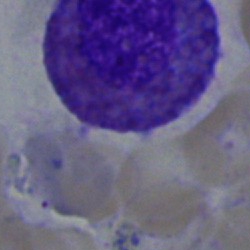

An eosinophilic granulocyte.